Bone marrow smear: 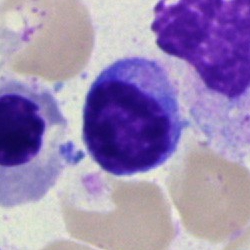

Lymphocyte.